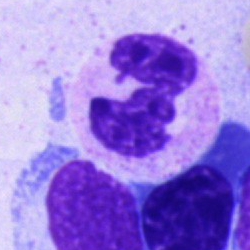 Morphology — segmented neutrophil.